Bone marrow aspirate smear: 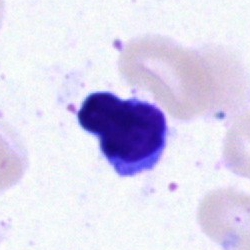
The cell is lymphocyte.